Bone marrow smear. May-Grünwald-Giemsa stain: 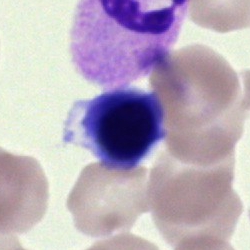
Showing an artifact.